May-Grünwald-Giemsa stain. Bone marrow smear. 40× oil immersion
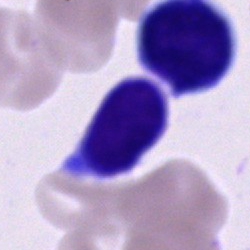

Specimen: bone marrow aspirate smear.
Morphological class: unidentifiable cell.